Peripheral blood film: 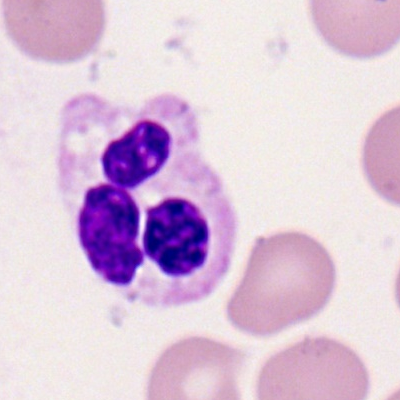A segmented neutrophil.